Bone marrow aspirate smear: 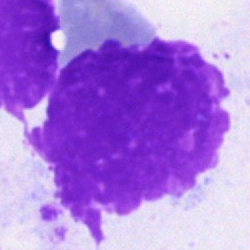
Cell type: artifact.